Bone marrow smear: 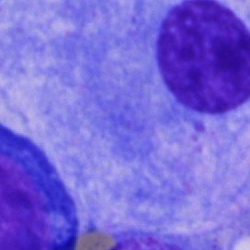

Specimen: bone marrow aspirate smear.
Cell: plasmacyte.
Lineage: lymphoid.